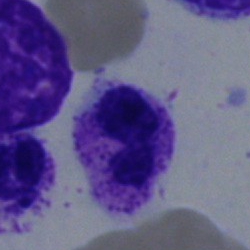
A stab cell.